Peripheral blood smear; single-cell crop: 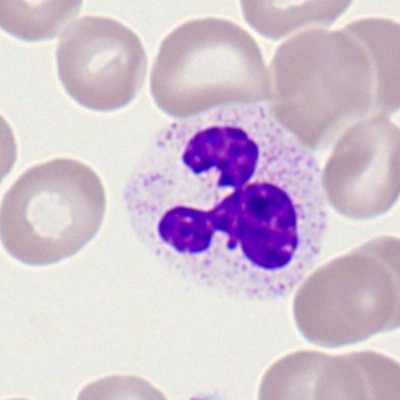
Cell type = polymorphonuclear neutrophil.